Bone marrow smear.
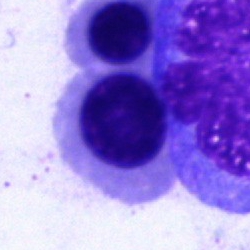 A nucleated red blood cell.